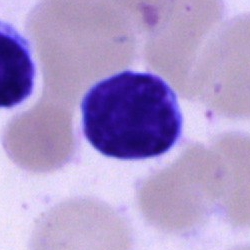 Q: What cell is this?
A: Lymphocyte.